250×250; bone marrow aspirate smear.
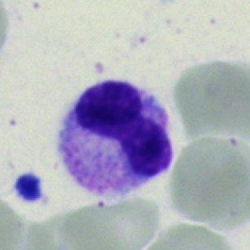Stab cell.